Bone marrow aspirate smear — 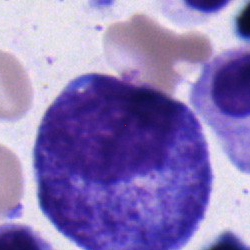Showing a progranulocyte.